Bone marrow smear. May-Grünwald-Giemsa stain. 40× objective, oil immersion:
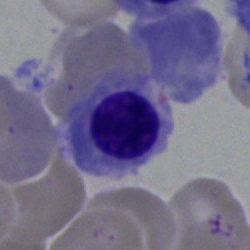 Showing a normoblast.